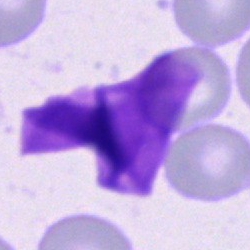 The cell type is other cell.